Bone marrow smear. Image size 250×250 — 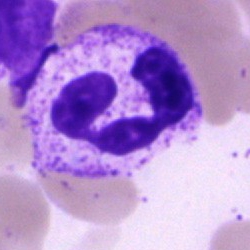

A polymorphonuclear neutrophil.